Bone marrow aspirate smear; 40× oil immersion; cropped around one cell.
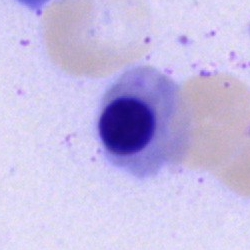
The cell shown is an erythroblast.